Bone marrow smear; 40× objective, oil immersion — 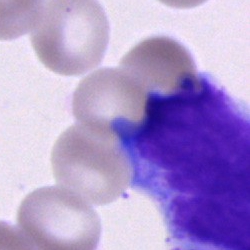This is an artefact.